Bone marrow smear: 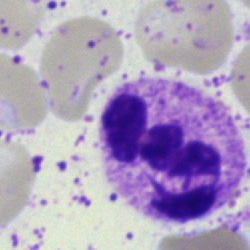 Polymorphonuclear neutrophil.